Bone marrow aspirate smear:
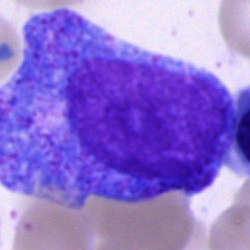 Cell at the center identified as a promyelocyte.